400×400; peripheral blood film — 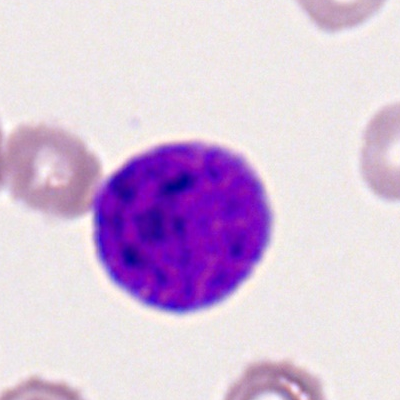 Impression → myeloid blast.